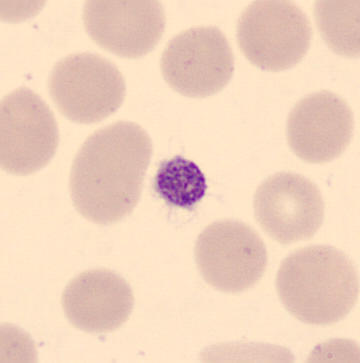
{"cell_type": "thrombocyte"}